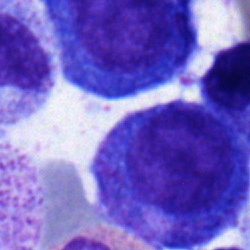 Specimen: bone marrow smear.
Classification: promyelocyte.